Bone marrow aspirate smear — 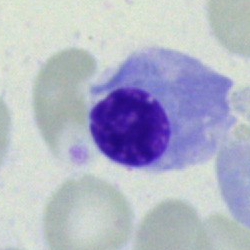
Showing a nucleated red cell.